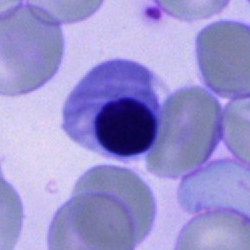Nucleated red blood cell.